Image size 250×250 · bone marrow smear · MGG-stained
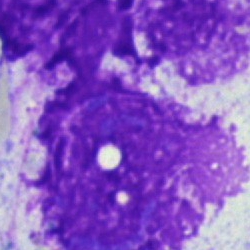
An artefact.